Bone marrow aspirate smear. 250 by 250 pixels — 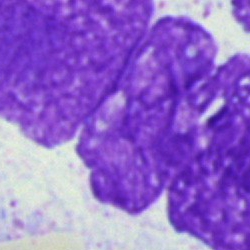{"cell_type": "artefact"}